Bone marrow aspirate smear — 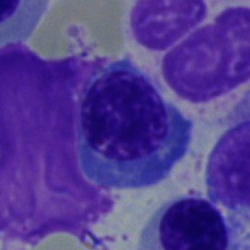

This is a normoblast.